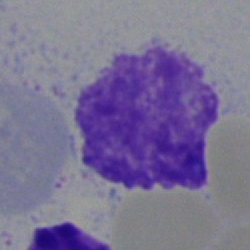The cell shown is an artifact.